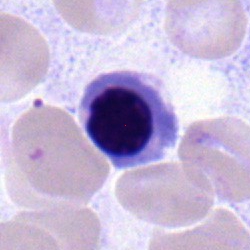

Bone marrow smear showing a nucleated red cell.